Bone marrow aspirate smear. 250×250 px — 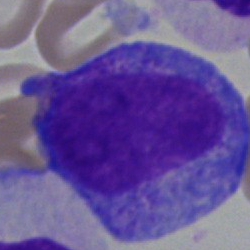 Progranulocyte.